40× oil immersion · bone marrow smear:
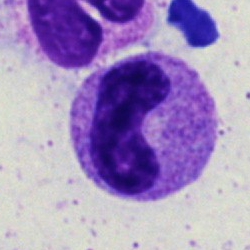Showing a band neutrophil.